Bone marrow aspirate smear
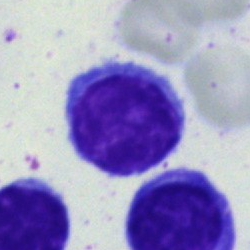
Classification = lymphocyte.